Peripheral blood smear: 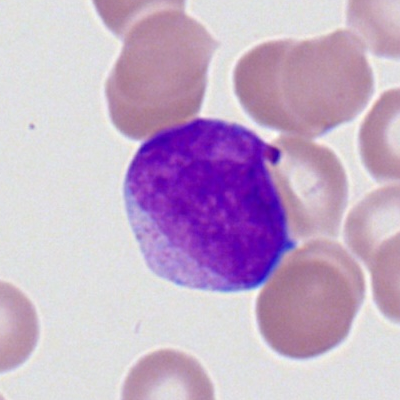Specimen: peripheral blood film.
Cell type: myeloid blast.
Lineage: myeloid.